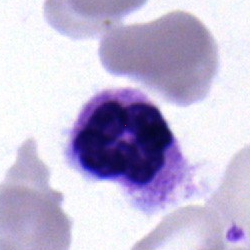A neutrophil (segmented).